250×250 · bone marrow smear.
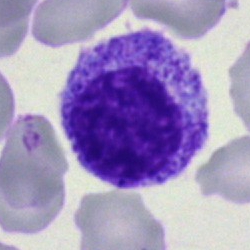
Specimen: bone marrow aspirate smear.
Morphological class: myelocyte.
Lineage: myeloid.